Bone marrow aspirate smear: 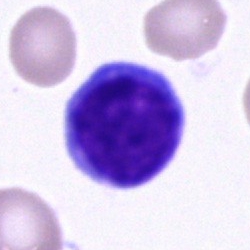

This is a lymphocyte.